Bone marrow aspirate smear — 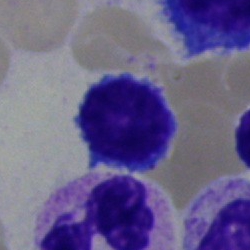Cell at the center identified as a lymphocyte.